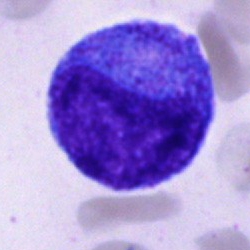Promyelocyte.